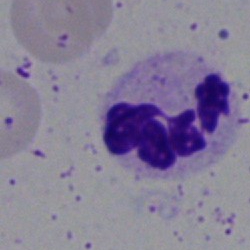

Q: What cell is this?
A: It is a neutrophil (segmented).